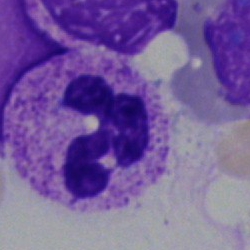The cell type is segmented neutrophil.